Bone marrow aspirate smear
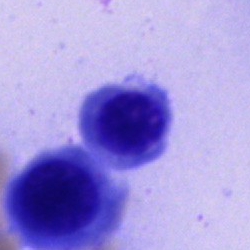
Cell = nucleated red blood cell.